May-Grünwald-Giemsa/Pappenheim stain. Bone marrow aspirate smear. 250 by 250 pixels
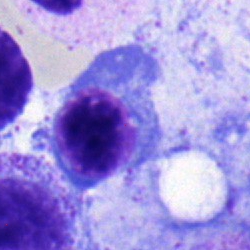
This is a nucleated red blood cell.